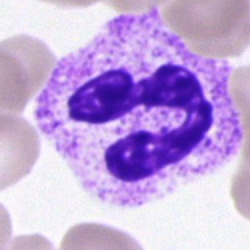Showing a polymorphonuclear neutrophil.